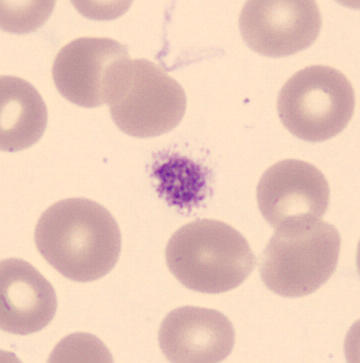
Identified as a platelet (thrombocyte).
CellaVision DM96 · peripheral blood smear.